Peripheral blood smear:
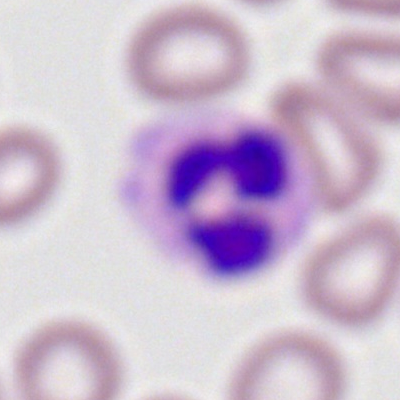

Classification: polymorphonuclear neutrophil.